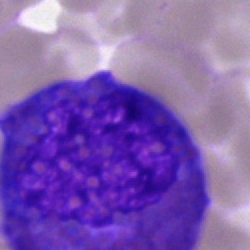Q: What is shown here?
A: Eosinophil.